Image size 250×250; bone marrow aspirate smear:
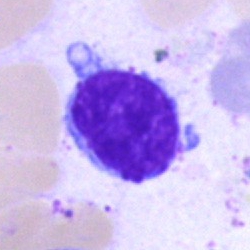Specimen: bone marrow aspirate smear.
Cell type: lymphocyte.
Lineage: lymphoid.